Bone marrow aspirate smear; field centered on one cell: 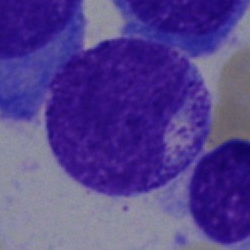

Morphology consistent with a myelocyte.